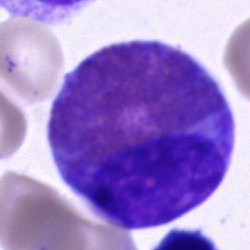The cell shown is an eosinophil.